Bone marrow aspirate smear
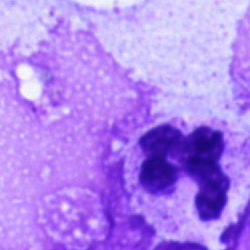 Neutrophil (segmented).